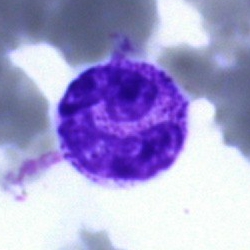This is a neutrophil (band).